Romanowsky stain. Peripheral blood film.
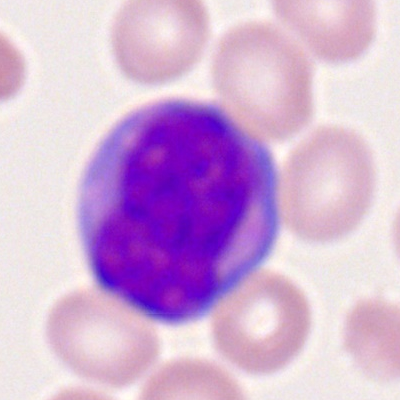 Q: Identify the cell.
A: It is a myeloid blast.